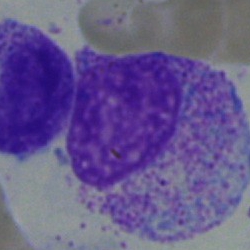

Morphology — eosinophilic granulocyte.